Bone marrow smear · May-Grünwald-Giemsa/Pappenheim stain: 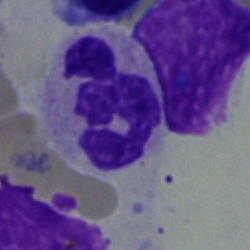

Classification — segmented neutrophil.